Bone marrow smear. Field centered on one cell:
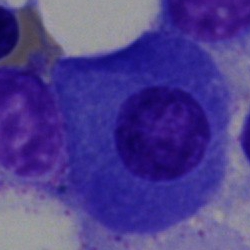

{"cell_type": "plasmacyte", "lineage": "lymphoid"}